Bone marrow aspirate smear: 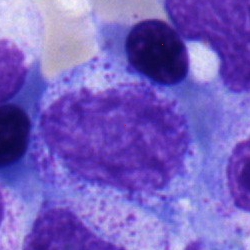 Morphology → myelocyte.